Bone marrow aspirate smear: 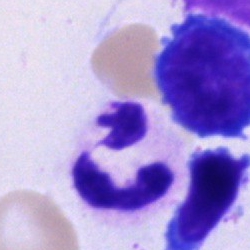
Specimen: bone marrow aspirate smear.
Cell type: neutrophil (segmented).
Lineage: myeloid.